Bone marrow aspirate smear: 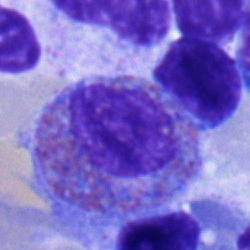

Impression → eosinophil.